Peripheral blood smear; 360×363 px.
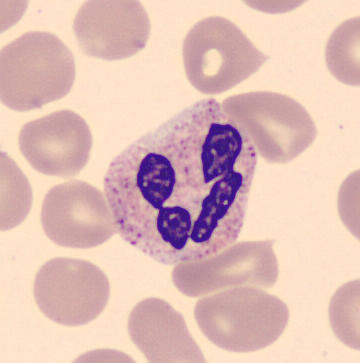 Q: Which cell type is shown here?
A: A neutrophil (segmented).